Bone marrow aspirate smear — 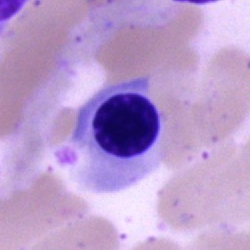Morphological class = erythroblast.